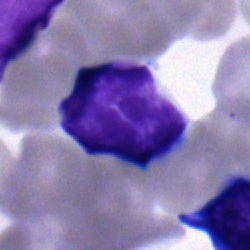

Q: Identify the cell.
A: A lymphocyte.